40× objective, oil immersion; bone marrow aspirate smear — 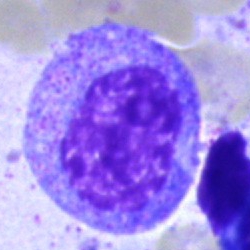
Q: What is shown here?
A: Promyelocyte.